250×250 px · bone marrow aspirate smear:
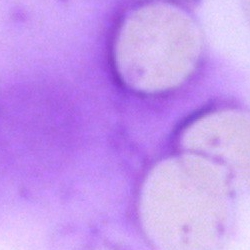 Cell type — artefact.